Bone marrow smear · image size 250×250 — 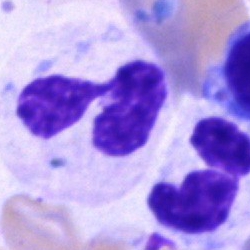 Q: Which cell type is shown here?
A: It is a neutrophil (segmented).